Bone marrow aspirate smear: 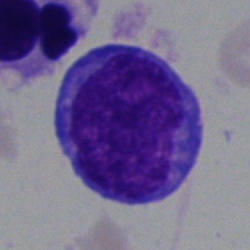 Showing a blast cell.